Bone marrow smear:
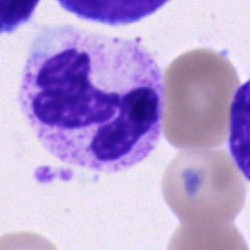Impression → segmented neutrophil.